Bone marrow smear
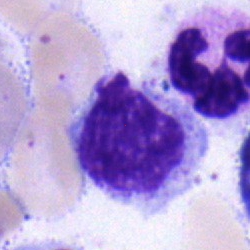
Cell at the center identified as a myelocyte.